Bone marrow smear; single-cell crop
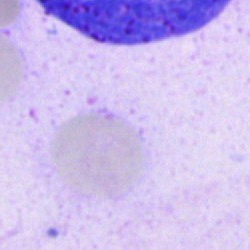Cell type: artifact.